Image size 250×250. Bone marrow smear
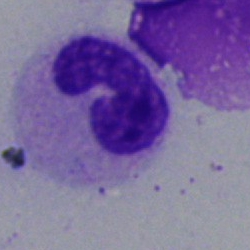
Cell type — neutrophil (band).